Peripheral blood film · Romanowsky-type stain:
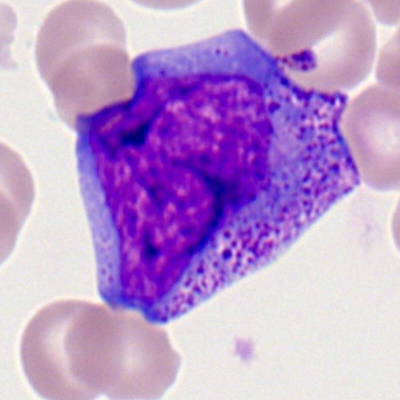

Impression — myeloid blast.